250×250 px; bone marrow smear:
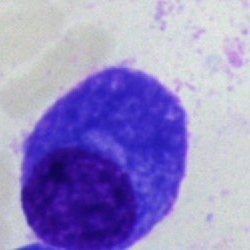

The classification is plasma cell.